Bone marrow smear:
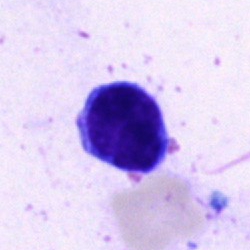Morphology — lymphocyte.